Bone marrow smear; 250×250.
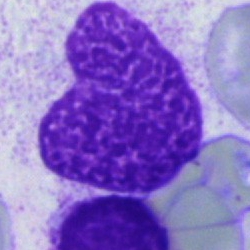 Q: What is shown here?
A: An artifact.